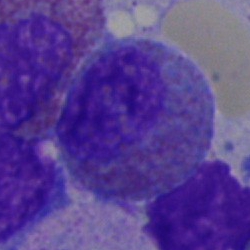

Specimen: bone marrow smear.
Morphological class: eosinophilic granulocyte.
Lineage: myeloid.